Field centered on one cell; bone marrow smear; MGG-stained: 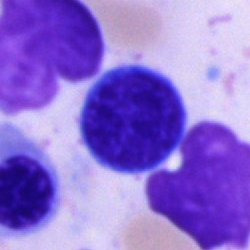 Morphology consistent with a nucleated red cell.